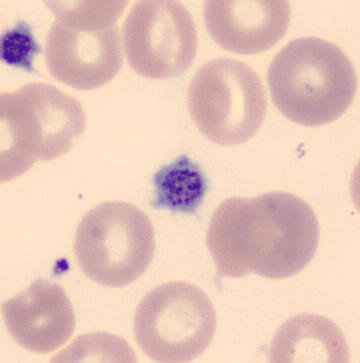 Classification — thrombocyte.

Peripheral blood smear.